Cell of interest centered in the field; bone marrow aspirate smear.
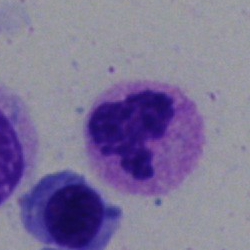

Specimen: bone marrow smear.
Classification: neutrophil (segmented).